Bone marrow smear; field centered on one cell; 250×250 px — 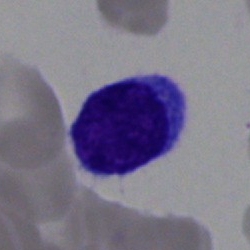

The cell shown is a lymphocyte.